Bone marrow smear: 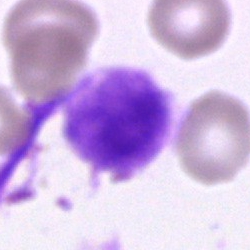
Cell type = artifact.